Bone marrow aspirate smear
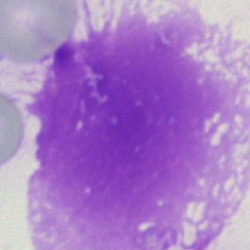

Cell — artefact.